Bone marrow aspirate smear — 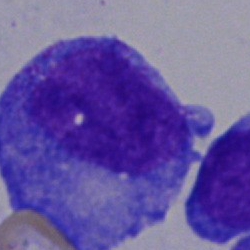 Morphology consistent with a blast cell.